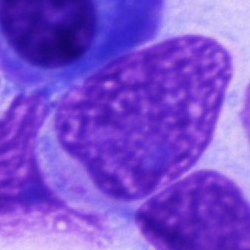The cell shown is an artefact.